Bone marrow aspirate smear:
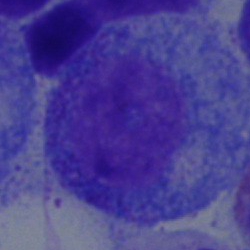Morphology consistent with a progranulocyte.